Field centered on one cell · bone marrow smear · image size 250×250 — 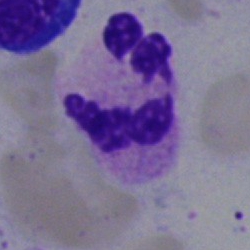
Impression → polymorphonuclear neutrophil.